400×400 px. Peripheral blood smear. Romanowsky-type stain.
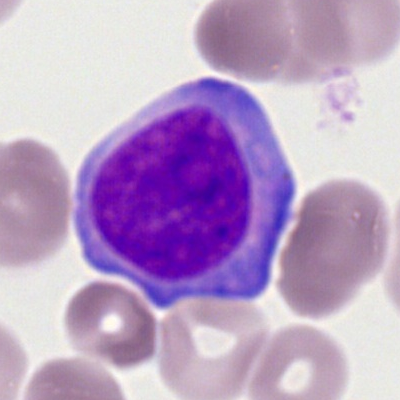
This is a myeloid blast.